Bone marrow smear.
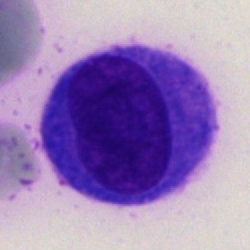Monocyte.